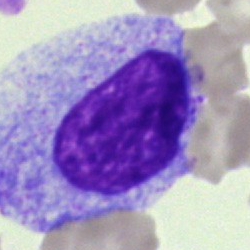 Classification — progranulocyte.